Image size 250×250 · bone marrow aspirate smear:
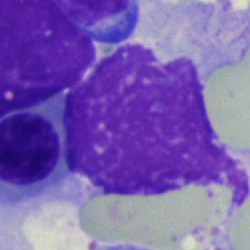The classification is artifact.